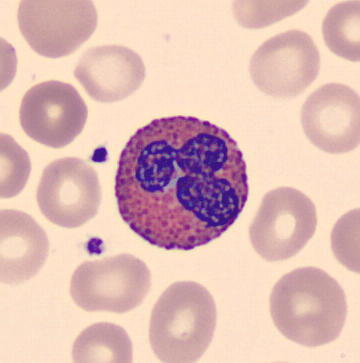The cell type is eosinophil.